Bone marrow smear — 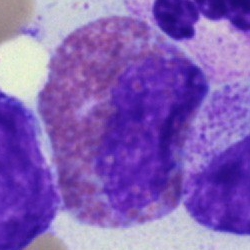

The cell shown is an eosinophilic granulocyte.